Bone marrow smear.
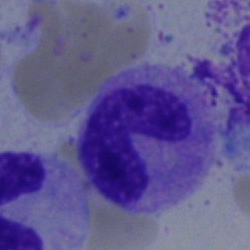

Q: What cell is this?
A: A neutrophil (segmented).